Bone marrow aspirate smear
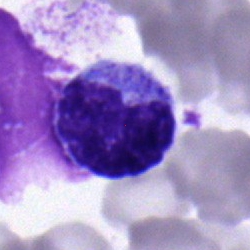 Showing a monocyte.